Bone marrow smear.
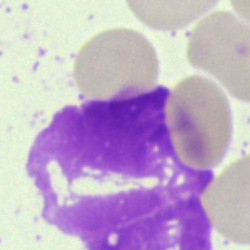
This is an artifact.